Bone marrow aspirate smear:
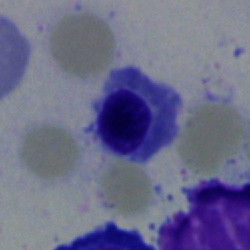

Impression → normoblast.